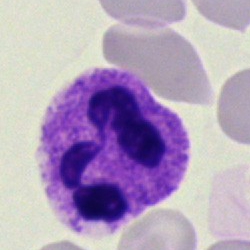Cell at the center identified as a segmented neutrophil.